Bone marrow smear: 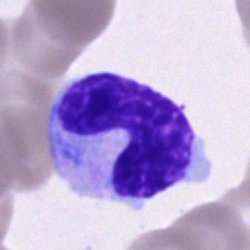

Cell — band-form neutrophil.